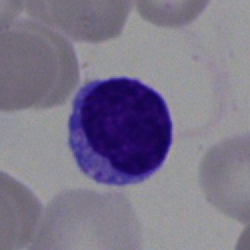Cell at the center identified as a lymphocyte.